250×250. Bone marrow smear — 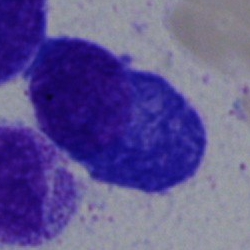

Plasmacyte.